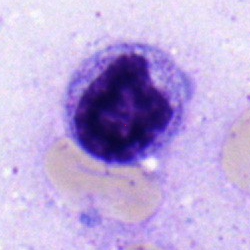{"cell_type": "lymphocyte"}